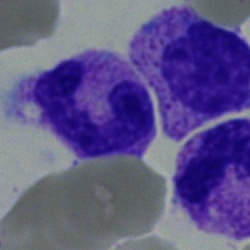
The classification is stab cell.